May-Grünwald-Giemsa stain; single-cell crop; bone marrow smear — 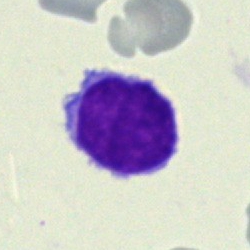 The cell type is lymphocyte.